Bone marrow smear; Pappenheim-stained:
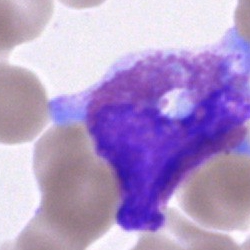 Impression → unidentifiable cell.